Bone marrow aspirate smear · cropped around one cell · 40× objective, oil immersion: 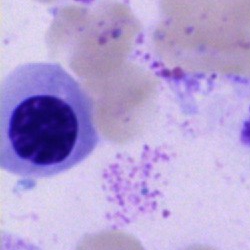

Q: What is the morphological classification of this cell?
A: This is an erythroblast.